Bone marrow aspirate smear.
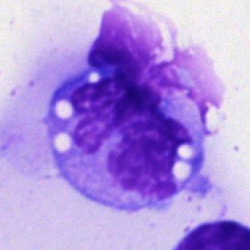 Cell type: monocyte.